Peripheral blood film — 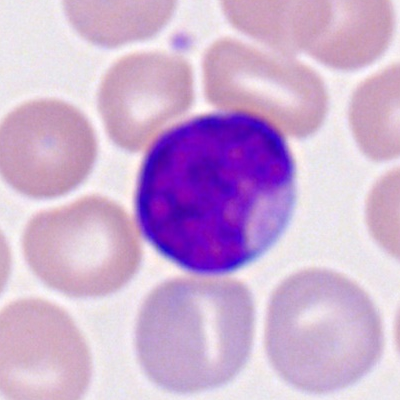
Impression → myeloid blast.